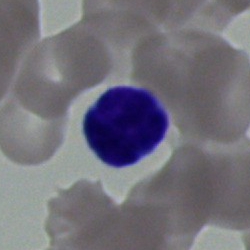

Cell type: lymphocyte.